250×250 px · bone marrow aspirate smear — 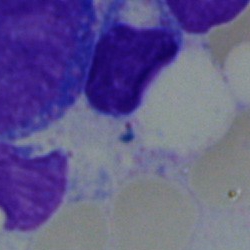Impression — lymphocyte.